Pappenheim-stained. Image size 250×250. Bone marrow aspirate smear: 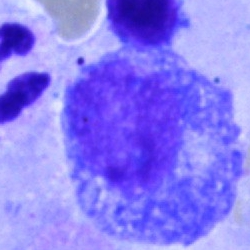
The cell shown is a progranulocyte.